Bone marrow smear · 40× oil immersion:
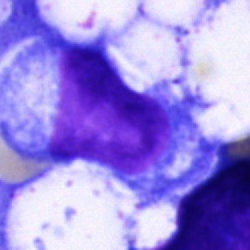

Q: Identify the cell.
A: This is a blast cell.